Bone marrow aspirate smear. Image size 250×250. Pappenheim-stained — 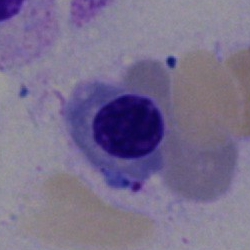 A nucleated red cell.